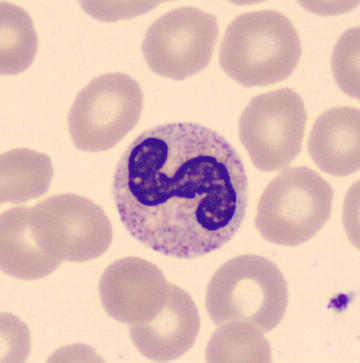

Peripheral blood smear · MGG stain.
Cell at the center identified as a neutrophil (segmented).